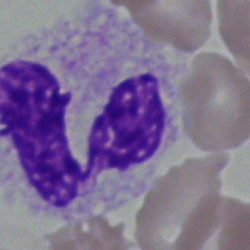
Specimen: bone marrow smear.
Classification: neutrophil (segmented).
Lineage: myeloid.